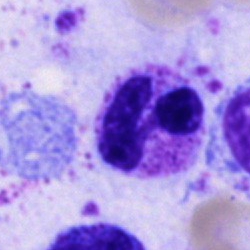
Classification: neutrophil (segmented).